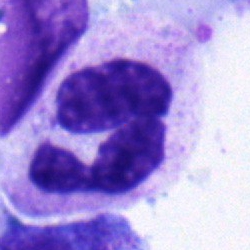 Morphology — neutrophil (segmented).